Bone marrow aspirate smear. May-Grünwald-Giemsa stain. Image size 250×250:
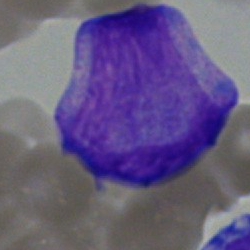Q: What type of cell is this?
A: This is a blast.